Peripheral blood film; single-cell crop — 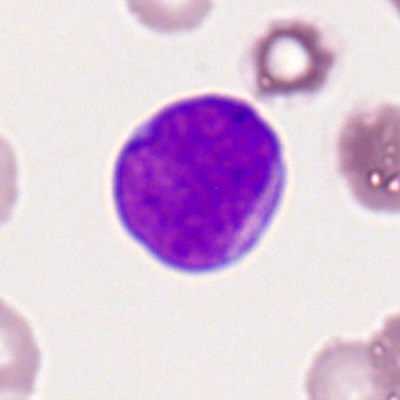
Cell — myeloblast.